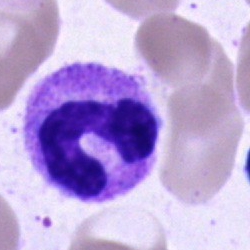

Cell = neutrophil (band).